Bone marrow smear; cropped around one cell:
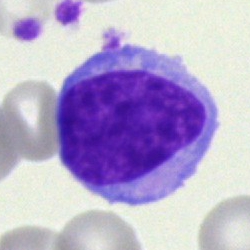 Morphological class: blast cell.